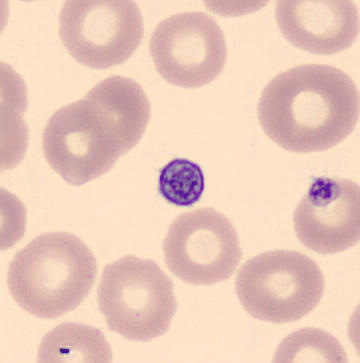The morphological class is thrombocyte. Preparation: Peripheral blood smear.